Bone marrow aspirate smear; field centered on one cell
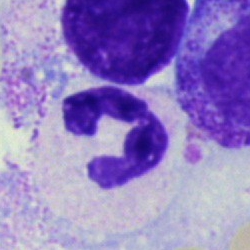
Cell at the center identified as a neutrophil (segmented).